Bone marrow aspirate smear — 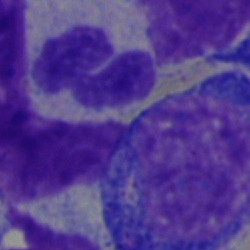

Polymorphonuclear neutrophil.